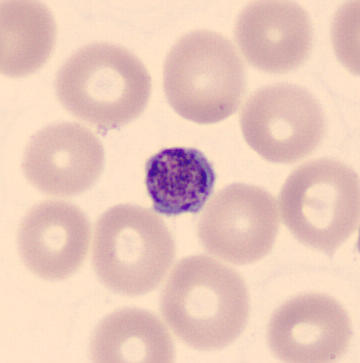Morphological class: platelet. Acquisition: Peripheral blood smear.